May-Grünwald-Giemsa stain · bone marrow aspirate smear.
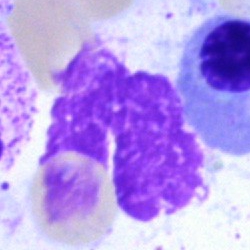
Cell at the center identified as an artefact.